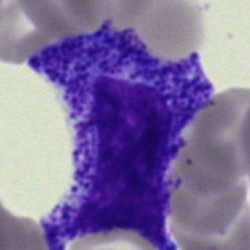 Cell type — progranulocyte.